Bone marrow smear: 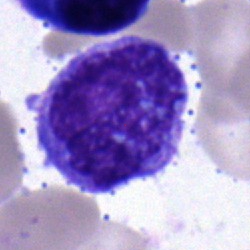 Q: What is the morphological classification of this cell?
A: It is a monocyte.